Brightfield, 100× oil-immersion objective · peripheral blood smear
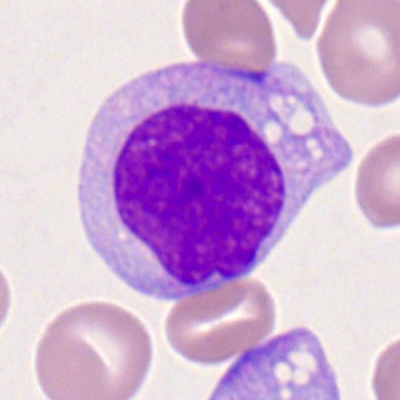

Cell — monocyte.